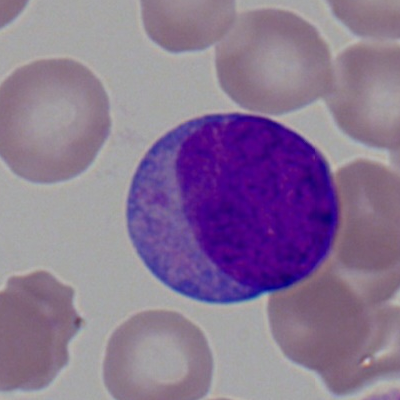A myeloblast.